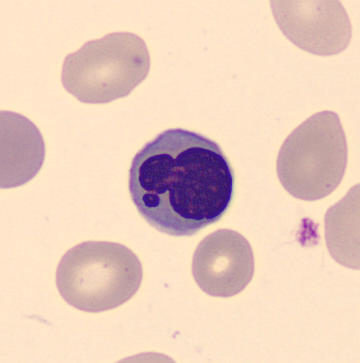Preparation: Peripheral blood smear. Cell of interest centered in the field.

Morphological class = nucleated red cell.